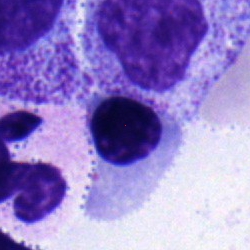Showing a nucleated red blood cell.